Brightfield, 100× oil-immersion objective · peripheral blood film · field centered on one cell:
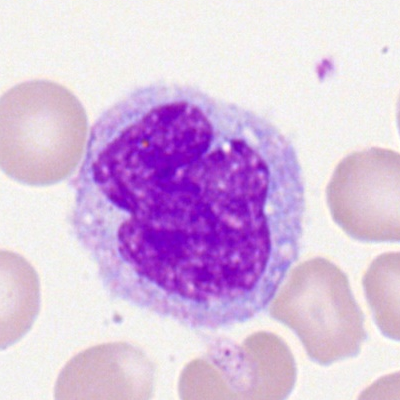Specimen: peripheral blood film.
Classification: monocyte.
Lineage: myeloid.